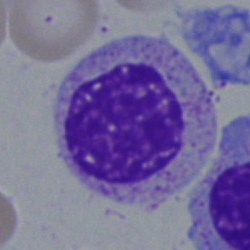 Q: What cell is this?
A: Myelocyte.